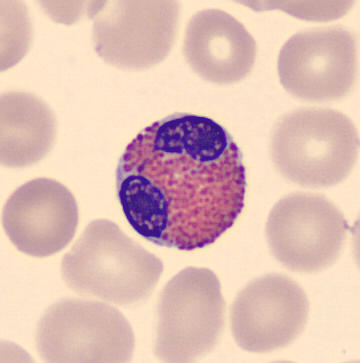Peripheral blood smear.
Cell type = eosinophilic granulocyte.